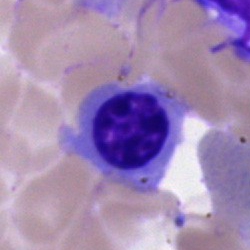 Q: Which cell type is shown here?
A: Nucleated red cell.